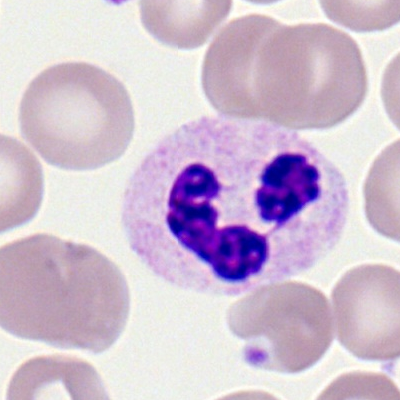 Morphological class — segmented neutrophil.